Bone marrow aspirate smear. Single-cell crop.
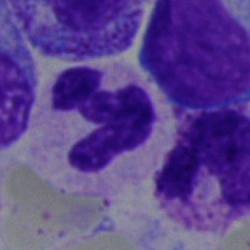This is a segmented neutrophil.